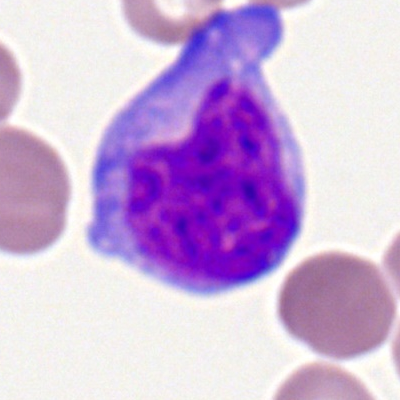
Peripheral blood smear showing a myeloblast.